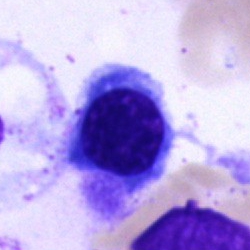
Impression → nucleated red blood cell.